Bone marrow aspirate smear:
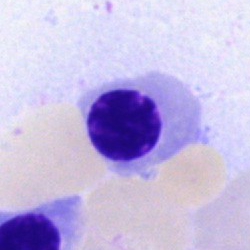
Morphological class = nucleated red blood cell.